Bone marrow aspirate smear: 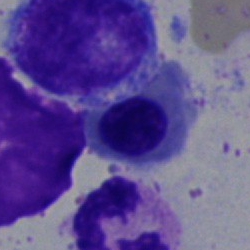 This is a nucleated red cell.